Bone marrow smear; May-Grünwald-Giemsa/Pappenheim stain: 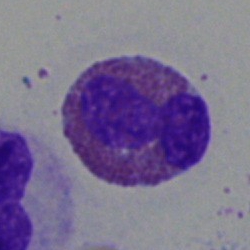
Morphology → eosinophilic granulocyte.